Cropped around one cell; bone marrow smear:
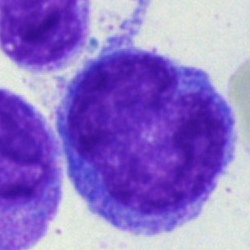

Morphological class = monocyte.